Bone marrow aspirate smear: 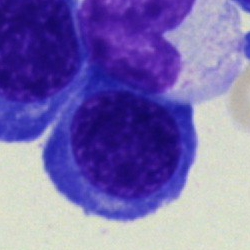Cell — normoblast.